Bone marrow aspirate smear · 40× objective, oil immersion.
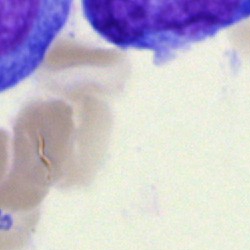This is an artifact.